Bone marrow aspirate smear — 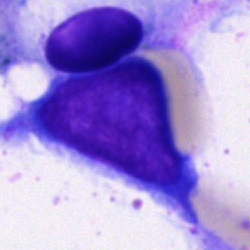
Cell at the center identified as a blast.